Bone marrow smear. 250×250:
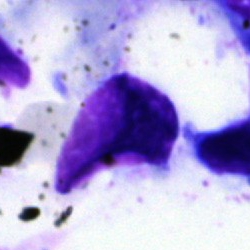

The cell shown is an artifact.